MGG-stained. Bone marrow smear.
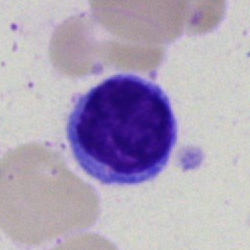Morphology consistent with a lymphocyte.